Bone marrow smear
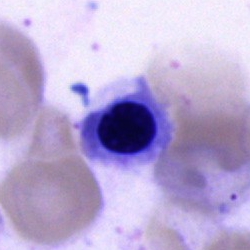

Q: Identify the cell.
A: Nucleated red blood cell.